Brightfield microscopy, 40× oil immersion · cropped around one cell · bone marrow smear.
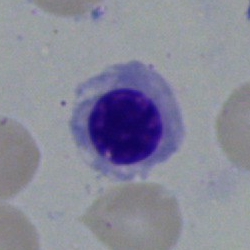
This is an erythroblast.